Bone marrow aspirate smear:
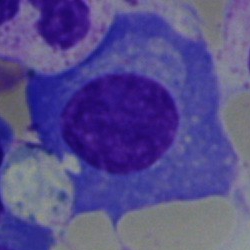
Morphology → plasmacyte.